Peripheral blood smear — 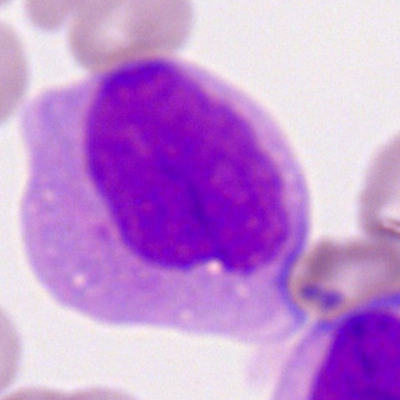

Classification — myeloid blast.